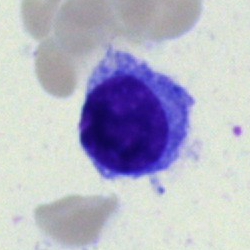 Showing a lymphocyte.